May-Grünwald-Giemsa/Pappenheim stain; bone marrow smear; 250 by 250 pixels.
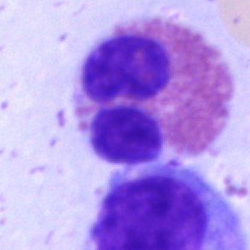Cell at the center identified as an eosinophilic granulocyte.